250×250; bone marrow smear:
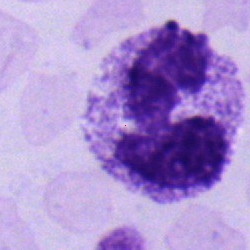Impression → neutrophil (segmented).